Romanowsky stain; peripheral blood film.
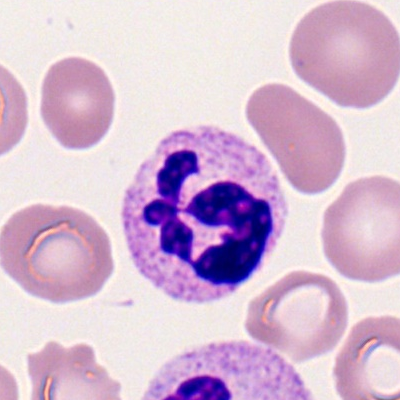

{"cell_type": "segmented neutrophil", "lineage": "myeloid"}